Image size 250×250; bone marrow aspirate smear: 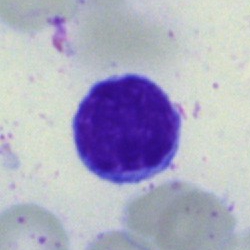
Showing a lymphocyte.